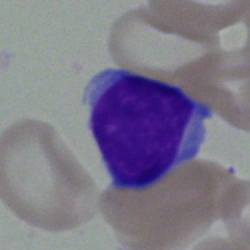

Morphology consistent with a lymphocyte.